Peripheral blood film; cropped around one cell; May Grünwald-Giemsa stain:
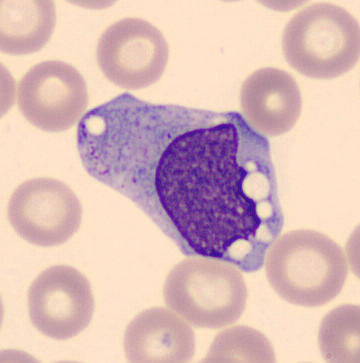
Morphological class — monocyte.